Bone marrow smear — 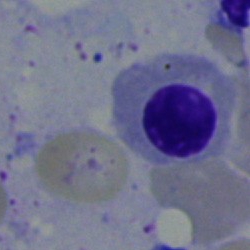
The morphological class is normoblast.